Bone marrow aspirate smear — 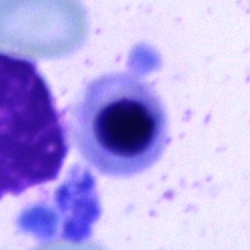
A nucleated red blood cell.